250×250 px. Bone marrow smear — 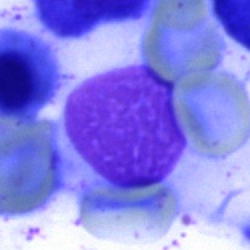Cell = unidentifiable cell.